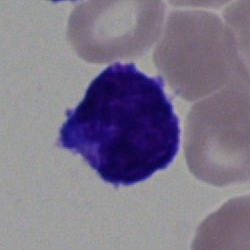
Showing a blast cell.